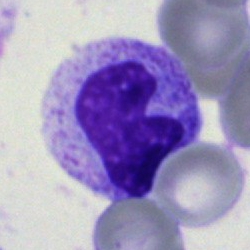Classification: band-form neutrophil.